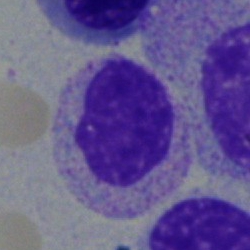 Showing a myelocyte.